Peripheral blood film; M8 digital microscope (Precipoint), 100× oil immersion
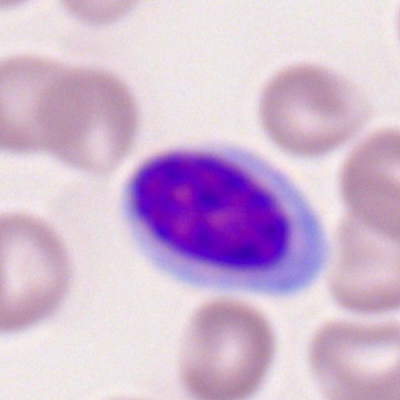Classification: lymphocyte.